Bone marrow smear: 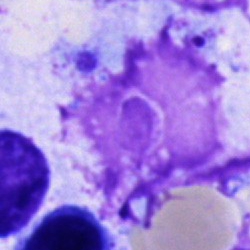This is an artifact.